Bone marrow aspirate smear: 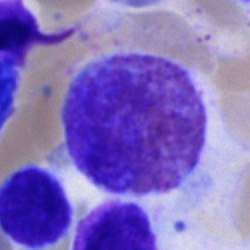

Cell type = eosinophilic granulocyte.